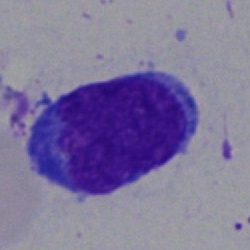
Morphological class: progranulocyte.